MGG-stained. Bone marrow aspirate smear. Brightfield microscopy, 40× oil immersion.
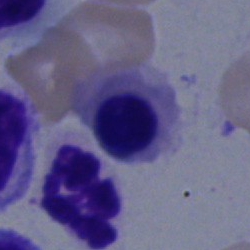 Q: Which cell type is shown here?
A: Nucleated red cell.